Peripheral blood smear.
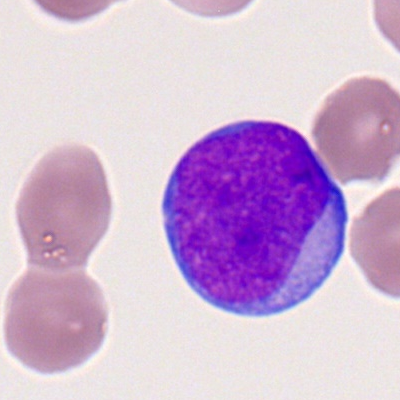 Classification = myeloblast.